Bone marrow smear
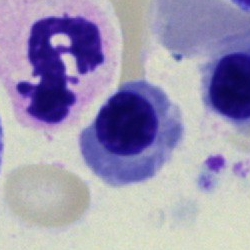 Morphology → neutrophil (segmented).